Bone marrow aspirate smear
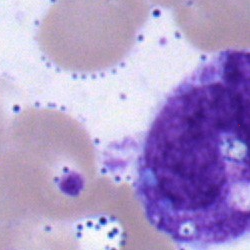{"cell_type": "monocyte", "lineage": "myeloid"}